Bone marrow smear:
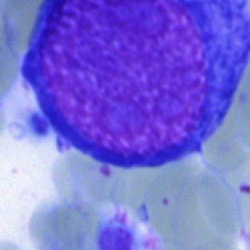 A proerythroblast.